Image size 250×250 · bone marrow smear · MGG-stained:
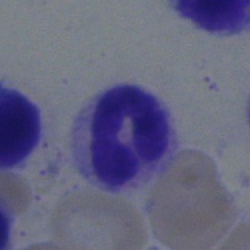 Q: What is the morphological classification of this cell?
A: It is a neutrophil (segmented).